Bone marrow aspirate smear; May-Grünwald-Giemsa stain
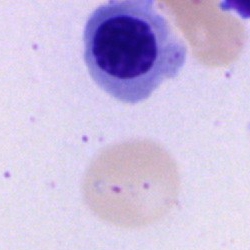Classification = nucleated red blood cell.